Bone marrow smear: 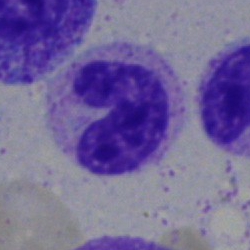

Specimen: bone marrow aspirate smear.
Classification: neutrophil (band).
Lineage: myeloid.